Peripheral blood film:
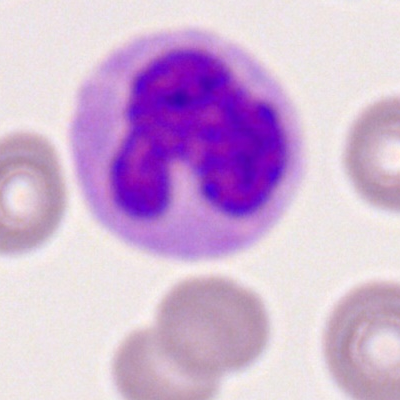Cell type = monocyte.